Bone marrow smear
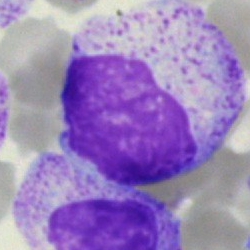 Q: What is the morphological classification of this cell?
A: This is a myelocyte.